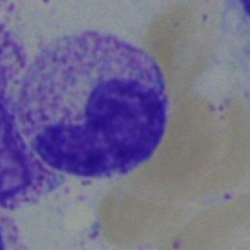 Single-cell crop from a bone marrow smear: band-form neutrophil.